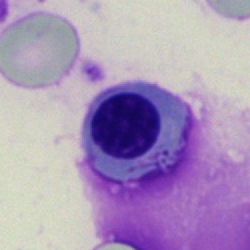
Single-cell crop from a bone marrow smear: nucleated red blood cell.